Bone marrow smear; May-Grünwald-Giemsa/Pappenheim stain; cropped around one cell
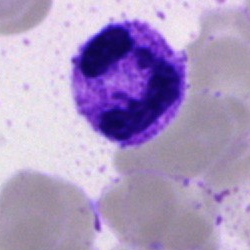Morphology consistent with a polymorphonuclear neutrophil.